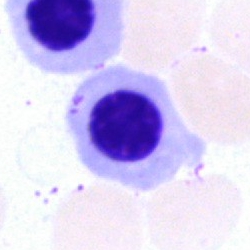
Morphology — nucleated red blood cell.